Bone marrow aspirate smear — 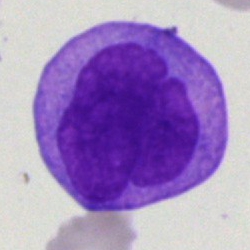

Specimen: bone marrow smear.
Cell: blast.